Peripheral blood film
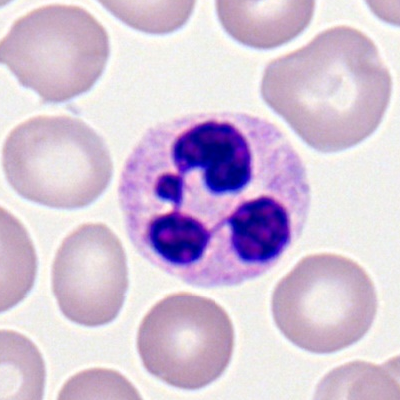 {"cell_type": "segmented neutrophil", "lineage": "myeloid"}